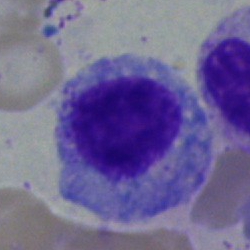

Specimen: bone marrow smear.
Morphological class: myelocyte.
Lineage: myeloid.